Bone marrow smear; MGG-stained.
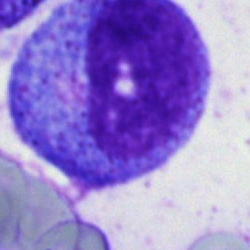 Cell at the center identified as a progranulocyte.